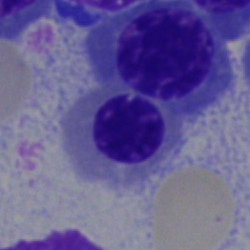
Q: What is shown here?
A: A nucleated red blood cell.